Bone marrow smear — 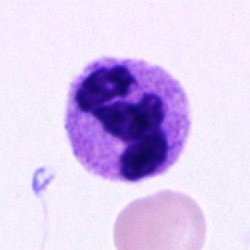The cell shown is a segmented neutrophil.